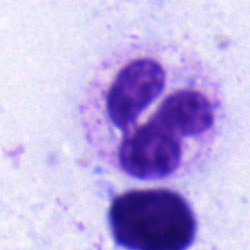

Q: Which cell type is shown here?
A: A segmented neutrophil.